Bone marrow smear. Single-cell crop.
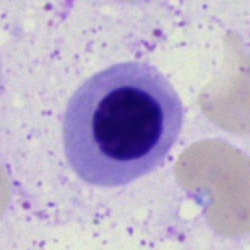
This is a nucleated red cell.